Bone marrow aspirate smear — 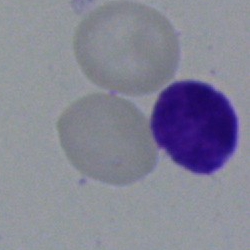Lymphocyte.